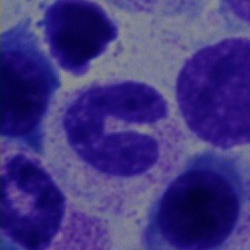
A stab cell.